Cropped around one cell · 250×250 · bone marrow smear — 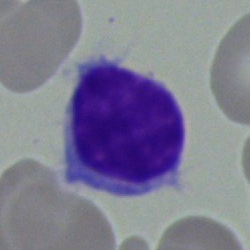Specimen: bone marrow smear.
Cell type: lymphocyte.
Lineage: lymphoid.